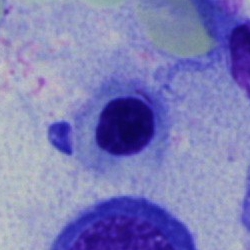A nucleated red blood cell on a bone marrow smear.